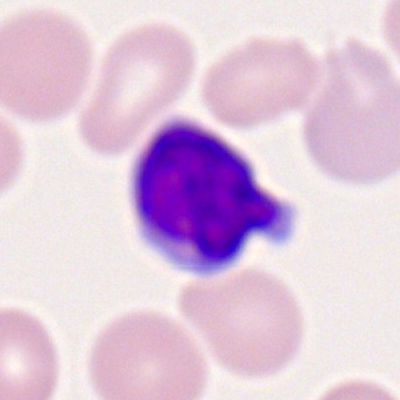 Impression — typical lymphocyte.